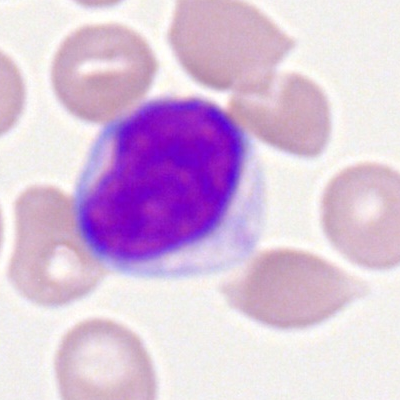

Single-cell crop from a peripheral blood smear: typical lymphocyte.